Bone marrow aspirate smear
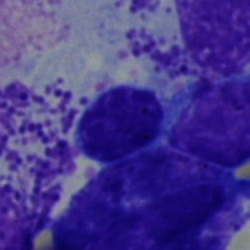Cell = lymphocyte.